Bone marrow aspirate smear.
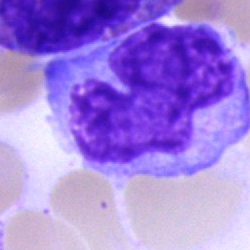

Showing a monocyte.